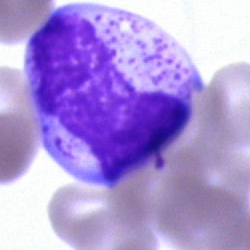 Classification — unidentifiable cell.